Bone marrow smear: 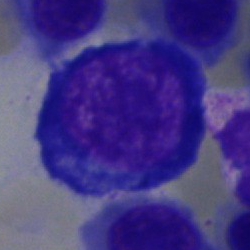Morphological class — pronormoblast.